250×250 px · bone marrow smear · cell of interest centered in the field
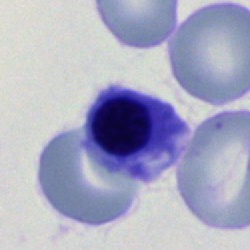Cell type — nucleated red blood cell.